Romanowsky-type stain · cell of interest centered in the field · peripheral blood smear
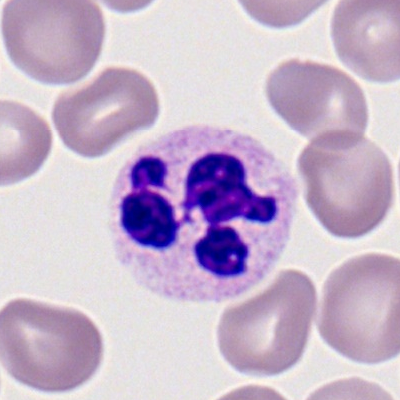 The morphological class is segmented neutrophil.